Bone marrow aspirate smear:
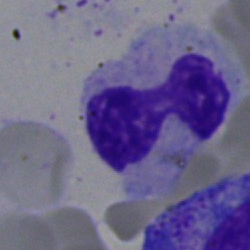 Specimen: bone marrow aspirate smear.
Cell type: segmented neutrophil.
Lineage: myeloid.